Bone marrow smear; Pappenheim-stained — 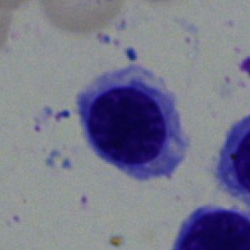This is a nucleated red blood cell.